Peripheral blood film. MGG-stained:
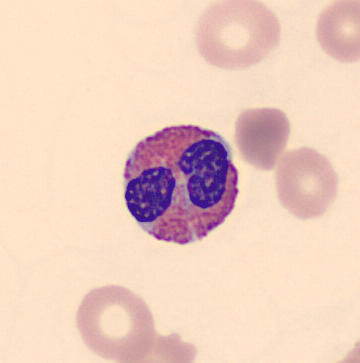

Cell type = eosinophil.